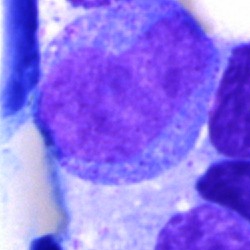Q: What cell is this?
A: Promyelocyte.